Peripheral blood smear: 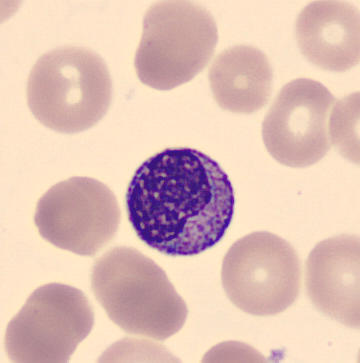 Impression → myelocyte.